Bone marrow aspirate smear.
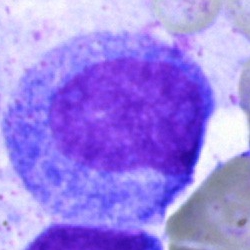 Showing a promyelocyte.